May-Grünwald-Giemsa/Pappenheim stain. Bone marrow smear.
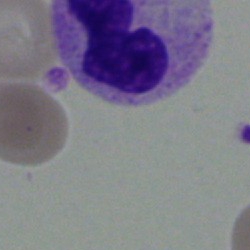 A neutrophil (segmented).